Bone marrow smear:
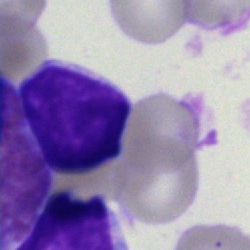
Specimen: bone marrow smear.
Cell: lymphocyte.
Lineage: lymphoid.